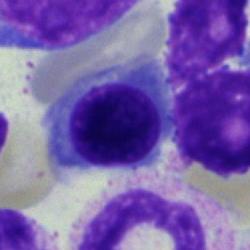 Cell: nucleated red cell.